Bone marrow smear:
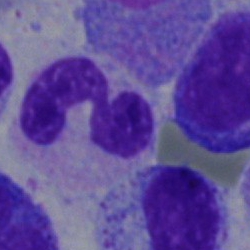
Morphology → polymorphonuclear neutrophil.